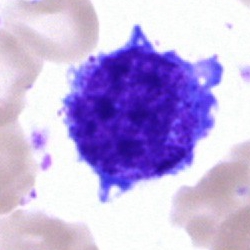
Morphological class — progranulocyte.